Bone marrow aspirate smear
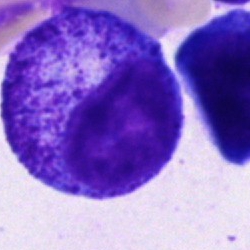Morphology — progranulocyte.